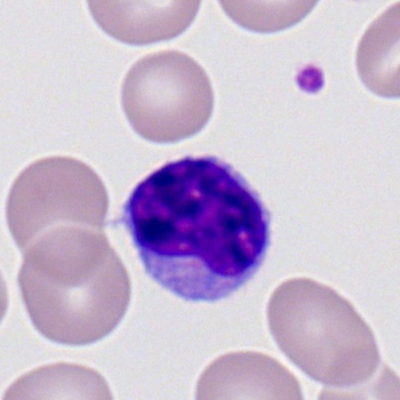

Classification — typical lymphocyte.